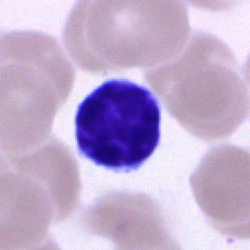 Q: Which cell type is shown here?
A: This is a lymphocyte.